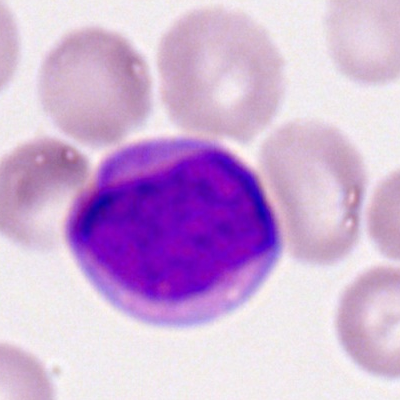
Myeloblast.